Peripheral blood smear: 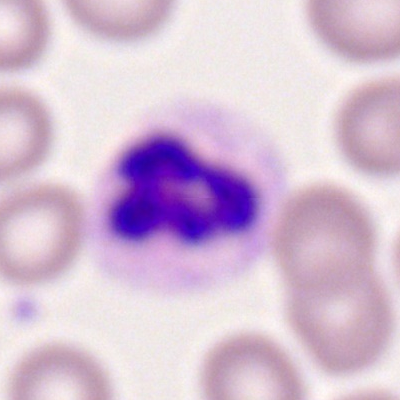

{"cell_type": "neutrophil (segmented)", "lineage": "myeloid"}